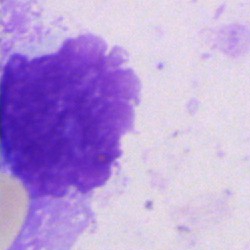

Classification — artifact.